Bone marrow aspirate smear. Cell of interest centered in the field:
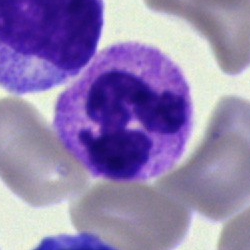
Cell type: polymorphonuclear neutrophil.